Bone marrow smear.
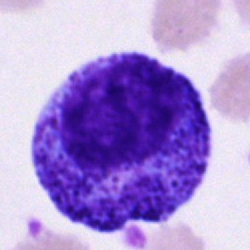The morphological class is progranulocyte.